Bone marrow aspirate smear
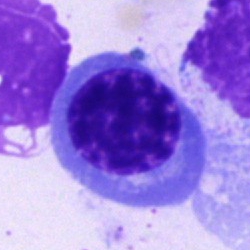Morphology consistent with a nucleated red cell.